Bone marrow smear: 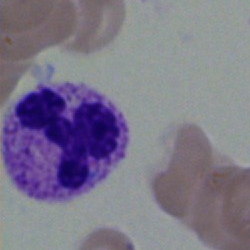 This is a polymorphonuclear neutrophil.